250 by 250 pixels; Pappenheim-stained; bone marrow aspirate smear:
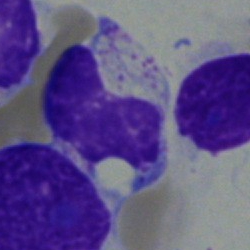 Metamyelocyte.